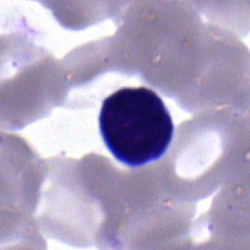Impression — lymphocyte.